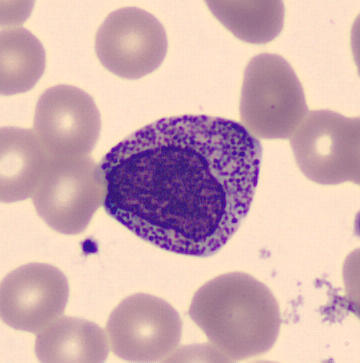 MGG-stained. CellaVision DM96 digital cell image. Peripheral blood film. Morphological class: myelocyte.